Bone marrow smear: 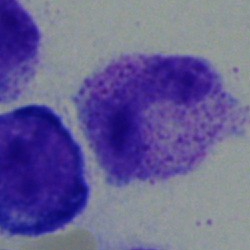 Q: What type of cell is this?
A: A band neutrophil.